Bone marrow smear — 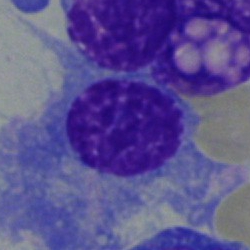Cell type = plasma cell.